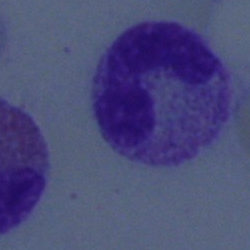The cell is band-form neutrophil.